Brightfield, 40× oil-immersion objective; 250×250; bone marrow smear
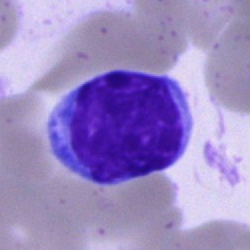

Specimen: bone marrow aspirate smear.
Cell type: lymphocyte.